Bone marrow smear · May-Grünwald-Giemsa/Pappenheim stain — 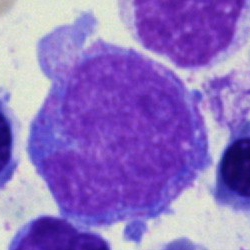
Monocyte.